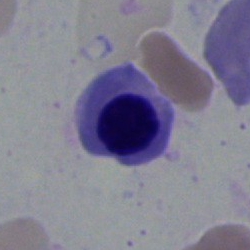 Morphological class: normoblast.